Bone marrow aspirate smear:
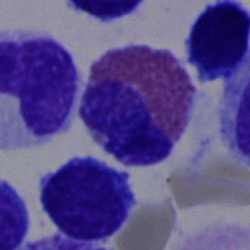
Impression → eosinophil.